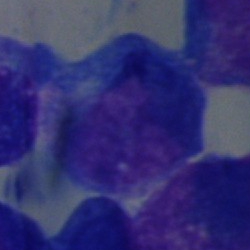 An artefact.